Bone marrow aspirate smear.
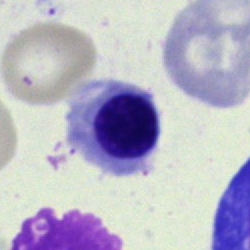

A nucleated red blood cell.